MGG-stained · 40× objective, oil immersion · bone marrow aspirate smear:
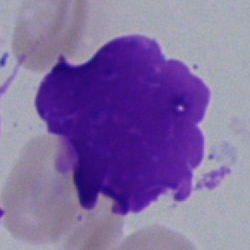

This is an artifact.